Peripheral blood film: 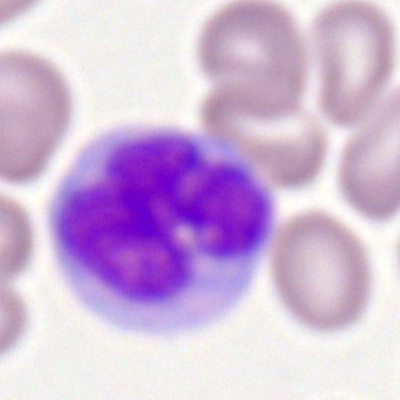

This is a monocyte.